Bone marrow smear:
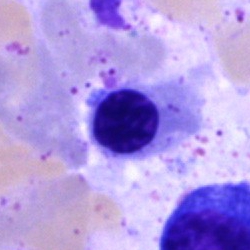
Morphology — nucleated red blood cell.